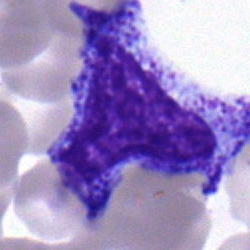 A progranulocyte on a bone marrow smear.